Bone marrow aspirate smear.
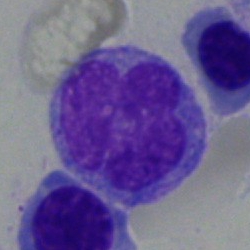

Cell type — monocyte.